Brightfield microscopy, 40× oil immersion. Bone marrow aspirate smear: 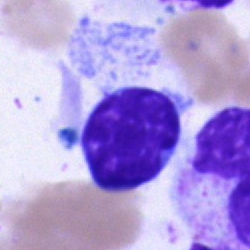 Cell type — lymphocyte.